Field centered on one cell; bone marrow aspirate smear: 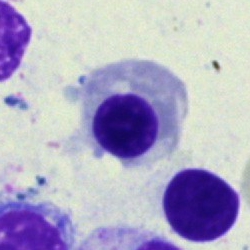

Nucleated red blood cell.